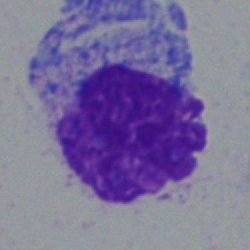Classification = blast.